May-Grünwald-Giemsa stain. Bone marrow smear.
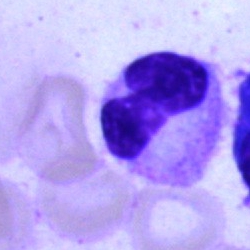A band neutrophil.